Bone marrow smear: 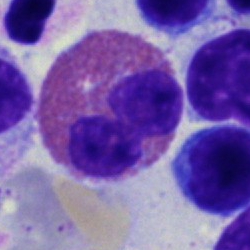

An eosinophilic granulocyte.